Bone marrow smear. Image size 250×250. May-Grünwald-Giemsa/Pappenheim stain — 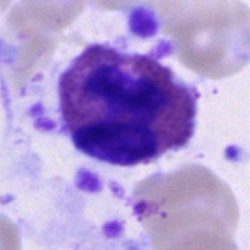Impression — eosinophil.